Pappenheim-stained. Bone marrow smear. Brightfield, 40× oil-immersion objective
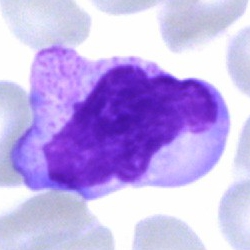
This is a lymphocyte.